Brightfield microscopy, 40× oil immersion · bone marrow smear:
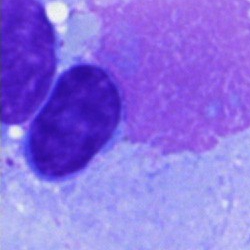 Cell: artifact.